Bone marrow smear:
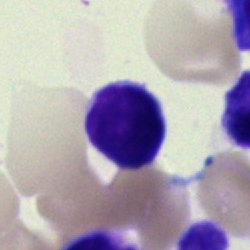
Morphology consistent with a lymphocyte.